40× oil immersion; cropped around one cell; bone marrow smear.
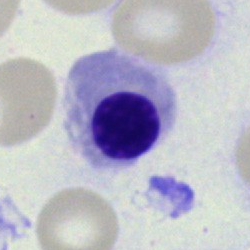 Q: What is the morphological classification of this cell?
A: This is an erythroblast.